Bone marrow aspirate smear.
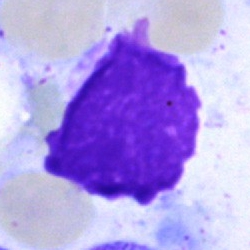 Morphology — artefact.